250×250 · bone marrow aspirate smear · field centered on one cell: 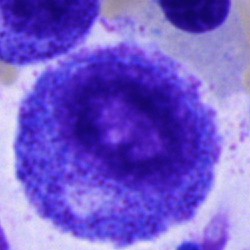 The cell shown is a progranulocyte.